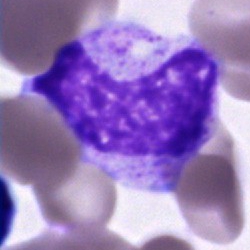

Morphology → metamyelocyte.